Bone marrow smear.
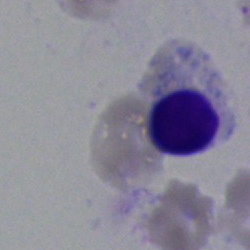Cell at the center identified as a normoblast.